Bone marrow smear
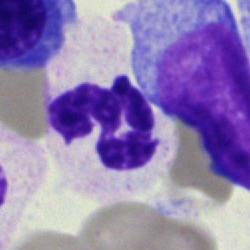

Cell type = polymorphonuclear neutrophil.